250 by 250 pixels · brightfield microscopy, 40× oil immersion · bone marrow aspirate smear.
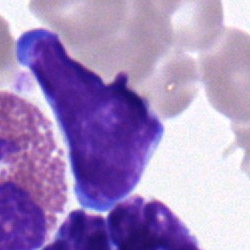

Specimen: bone marrow aspirate smear.
Morphological class: lymphocyte.